Pappenheim-stained · bone marrow smear · 40× oil immersion — 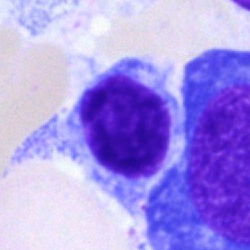Cell at the center identified as a lymphocyte.